Bone marrow smear — 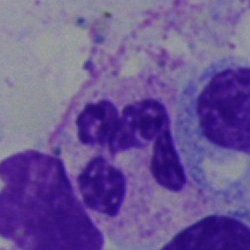 {"cell_type": "neutrophil (segmented)", "lineage": "myeloid"}